Bone marrow aspirate smear: 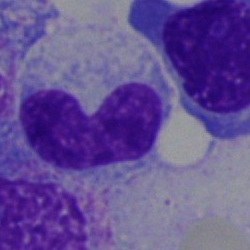 Showing a neutrophil (band).